Cropped around one cell · 250×250 px · bone marrow smear.
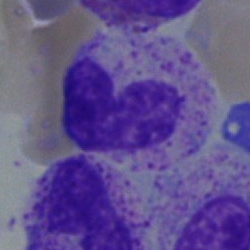

A stab cell.